Pappenheim-stained. Bone marrow aspirate smear. Single-cell crop
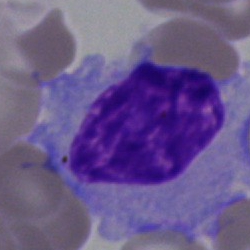

Lymphocyte.